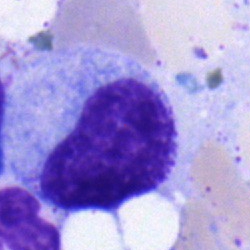
Morphology — metamyelocyte.